Brightfield microscopy, 40× oil immersion. Bone marrow aspirate smear: 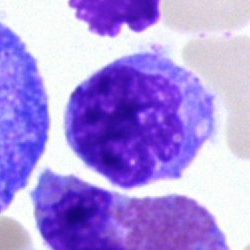 Q: What is shown here?
A: It is an erythroblast.